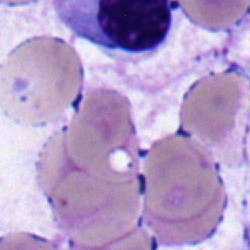
Cell at the center identified as a normoblast.